Bone marrow smear.
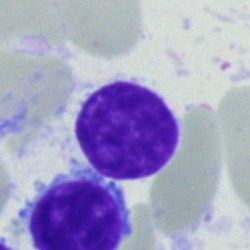 The cell type is lymphocyte.